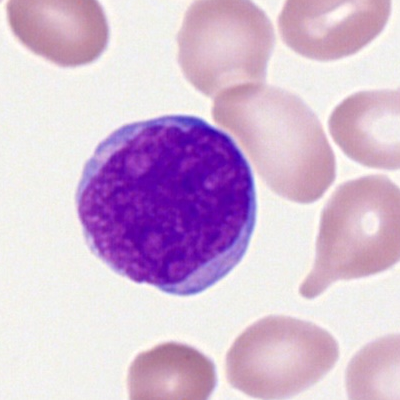
Morphology — myeloblast.